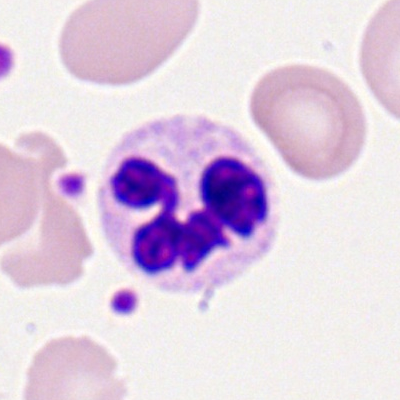

Impression → segmented neutrophil.